Bone marrow smear.
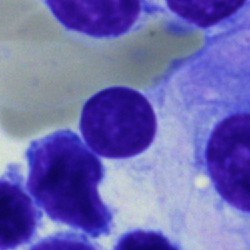
Showing a lymphocyte.